Bone marrow aspirate smear · 250 by 250 pixels: 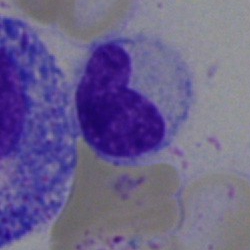 A stab cell.